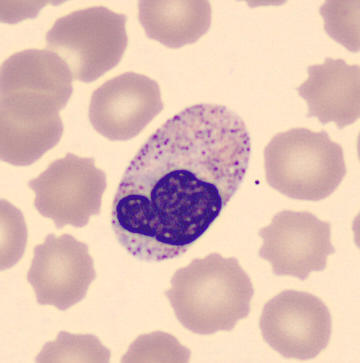
The cell shown is a band-form neutrophil.

Acquisition: Peripheral blood film.